360 by 363 pixels · May-Grünwald-Giemsa-stained · peripheral blood film.
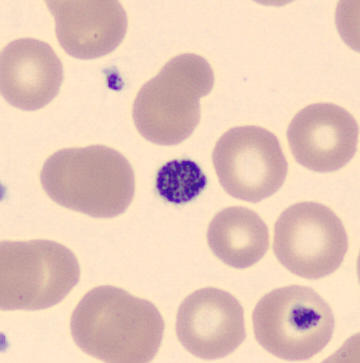 Morphology → platelet.